40× oil immersion · bone marrow smear
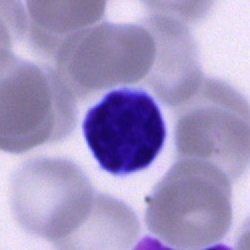 Q: What cell is this?
A: It is a lymphocyte.